250×250 px · May-Grünwald-Giemsa/Pappenheim stain · bone marrow aspirate smear: 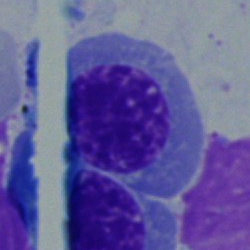

Erythroblast.